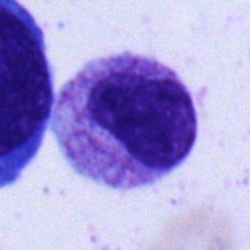 Impression — myelocyte.